Bone marrow smear — 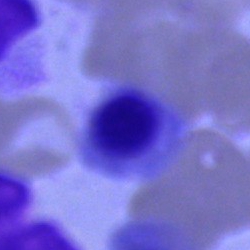
Nucleated red blood cell.